MGG-stained · bone marrow smear — 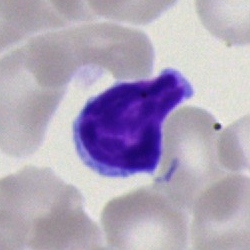

Specimen: bone marrow smear.
Morphological class: lymphocyte.